Bone marrow aspirate smear · brightfield microscopy, 40× oil immersion · 250×250 px:
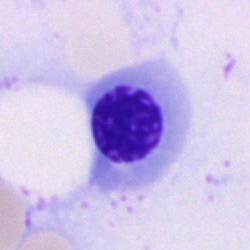Q: What is shown here?
A: This is a nucleated red blood cell.